Bone marrow aspirate smear. Brightfield microscopy, 40× oil immersion — 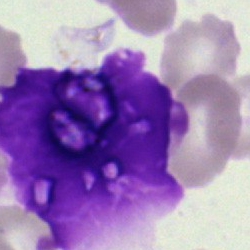Specimen: bone marrow aspirate smear.
Cell: artifact.